Cropped around one cell; 250 by 250 pixels; bone marrow smear.
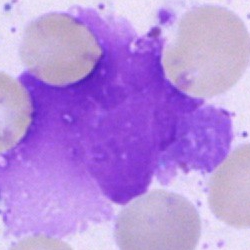
An artefact.